Bone marrow smear. Field centered on one cell:
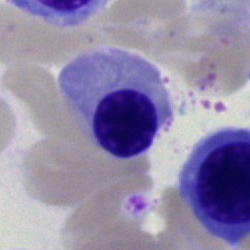Cell: nucleated red blood cell.